Bone marrow aspirate smear — 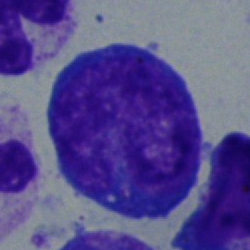
Cell type: blast.